Bone marrow smear — 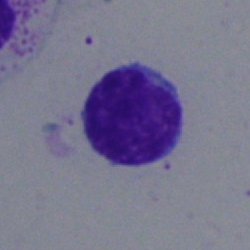A lymphocyte.